Bone marrow smear · cropped around one cell: 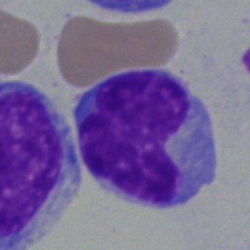
Showing a lymphocyte.